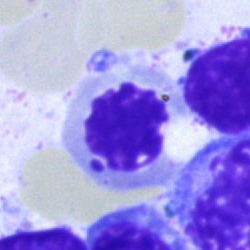

Single-cell crop from a bone marrow smear: erythroblast.